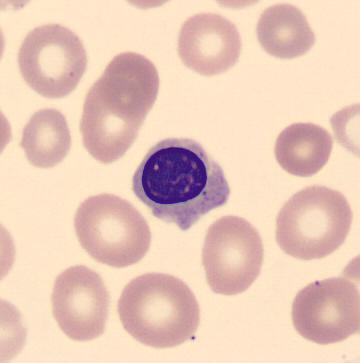

Classification = erythroblast.